Bone marrow smear:
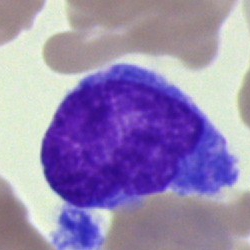
Monocyte.